May-Grünwald-Giemsa stain. Bone marrow smear:
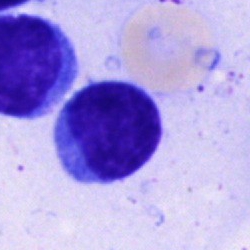

Specimen: bone marrow smear.
Morphological class: lymphocyte.
Lineage: lymphoid.